250 by 250 pixels · bone marrow aspirate smear · cropped around one cell: 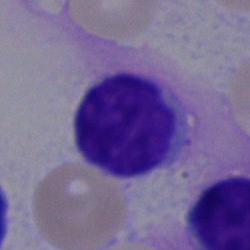 Impression → lymphocyte.